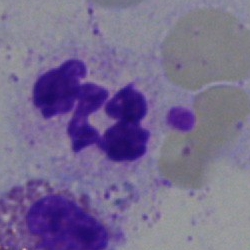
Bone marrow smear showing a polymorphonuclear neutrophil.